Bone marrow aspirate smear. 40× objective, oil immersion:
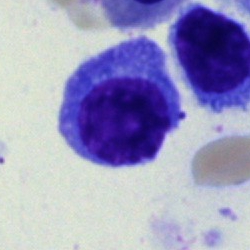Cell type = nucleated red blood cell.